May-Grünwald-Giemsa stain; bone marrow aspirate smear
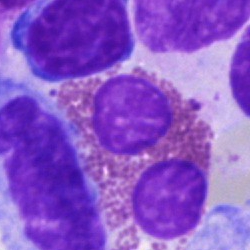Q: What type of cell is this?
A: Eosinophilic granulocyte.